Bone marrow aspirate smear
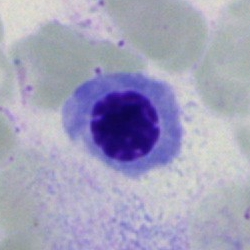This is a nucleated red cell.